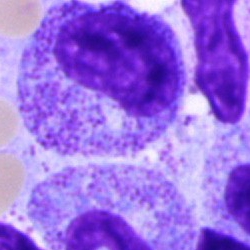The morphological class is myelocyte.